Bone marrow aspirate smear; field centered on one cell:
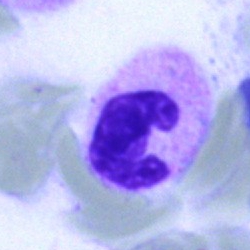Classification — segmented neutrophil.